Bone marrow smear — 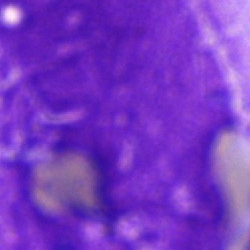 This is an artifact.